Peripheral blood film:
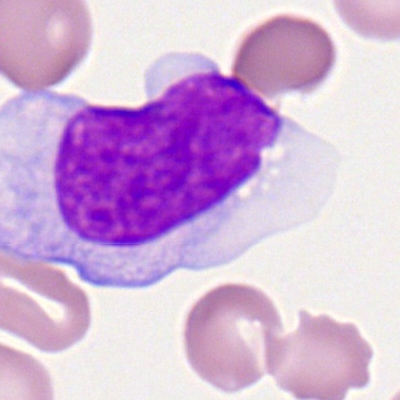A monocyte.